Bone marrow aspirate smear
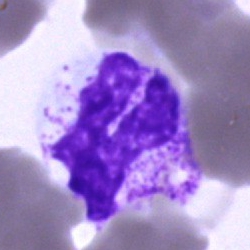
Showing a segmented neutrophil.